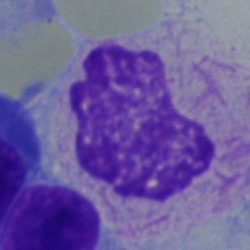
Q: What type of cell is this?
A: Cell with bundled Auer rods.